Bone marrow smear; 40× objective, oil immersion: 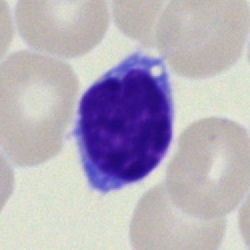The cell shown is a lymphocyte.